Bone marrow smear · single-cell crop · brightfield microscopy, 40× oil immersion — 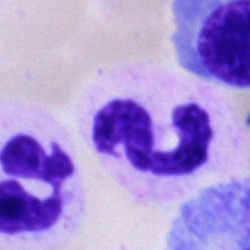
Q: What type of cell is this?
A: Segmented neutrophil.